Bone marrow aspirate smear
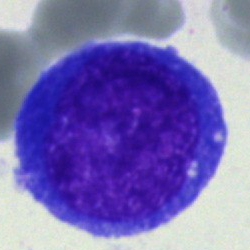 Classification = blast.